Bone marrow smear — 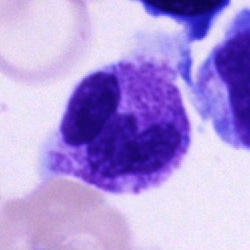

A polymorphonuclear neutrophil.